Bone marrow aspirate smear — 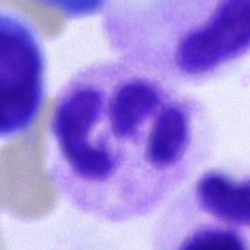
The morphological class is segmented neutrophil.